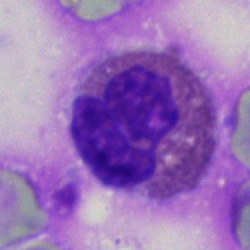
The morphological class is eosinophil.